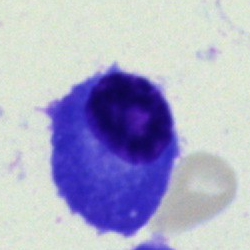

Specimen: bone marrow aspirate smear.
Classification: plasmacyte.
Lineage: lymphoid.